Bone marrow smear; May-Grünwald-Giemsa/Pappenheim stain: 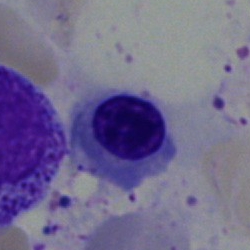Showing a normoblast.